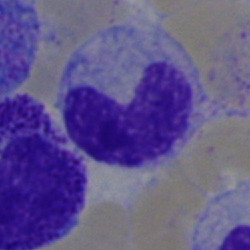Q: What type of cell is this?
A: This is a band neutrophil.